Bone marrow smear — 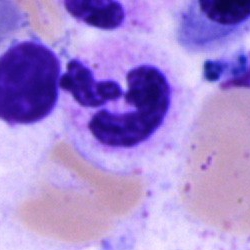Q: What cell is this?
A: This is a polymorphonuclear neutrophil.